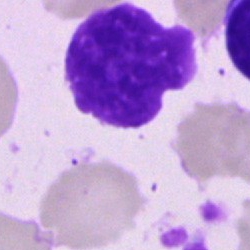

Q: What is shown here?
A: This is an artefact.